Bone marrow smear:
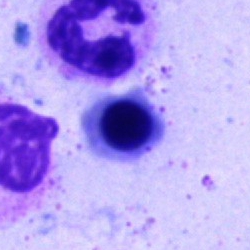Morphological class = nucleated red blood cell.